Bone marrow smear: 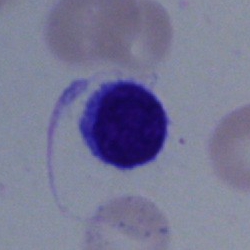

Cell type: lymphocyte.